Bone marrow smear:
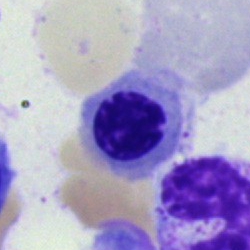
Morphology consistent with a nucleated red cell.